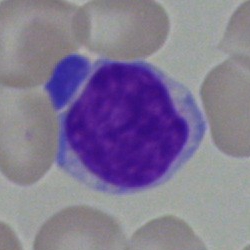 Specimen: bone marrow aspirate smear.
Morphological class: lymphocyte.